Bone marrow smear. 40× objective, oil immersion — 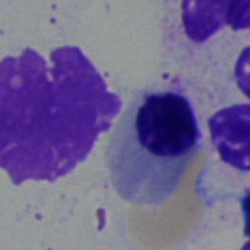 Classification: erythroblast.